Bone marrow aspirate smear: 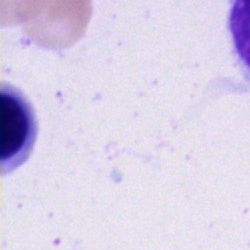Morphological class = artefact.